Brightfield, 40× oil-immersion objective; bone marrow smear — 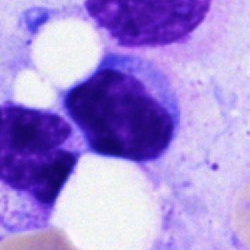Lymphocyte.